Bone marrow aspirate smear.
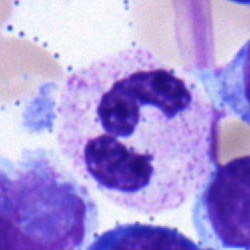
Q: What cell is this?
A: This is a neutrophil (segmented).